250×250. May-Grünwald-Giemsa stain. Bone marrow smear.
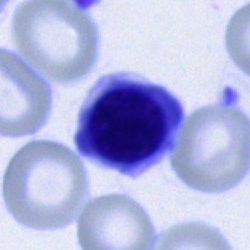

The morphological class is erythroblast.